Bone marrow smear — 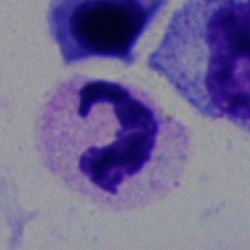

Q: What cell is this?
A: It is a neutrophil (segmented).